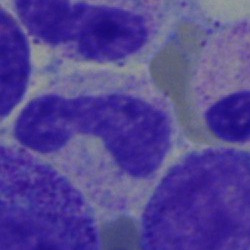

Q: Identify the cell.
A: A band neutrophil.